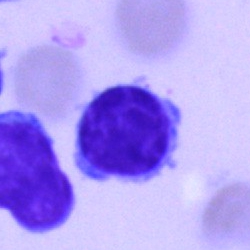Q: What is shown here?
A: A lymphocyte.